Brightfield, 40× oil-immersion objective · bone marrow aspirate smear:
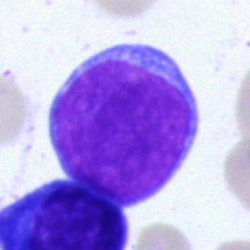
Q: Which cell type is shown here?
A: This is a blast cell.